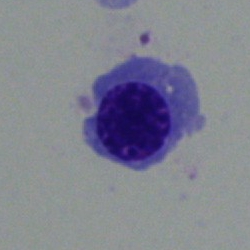 Classification: erythroblast.